May-Grünwald-Giemsa/Pappenheim stain; bone marrow aspirate smear
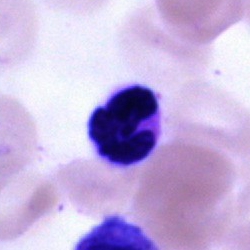

The cell shown is a polymorphonuclear neutrophil.